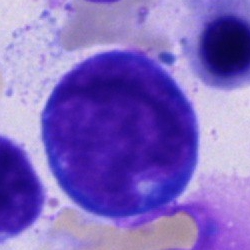 Cell type: pronormoblast.